Bone marrow smear:
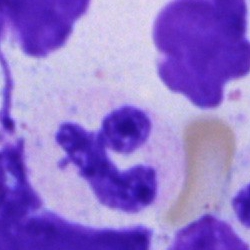

Morphology consistent with a segmented neutrophil.